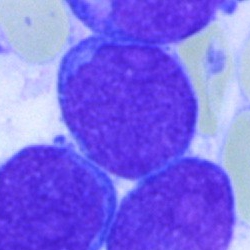

The cell shown is a blast.